Peripheral blood film: 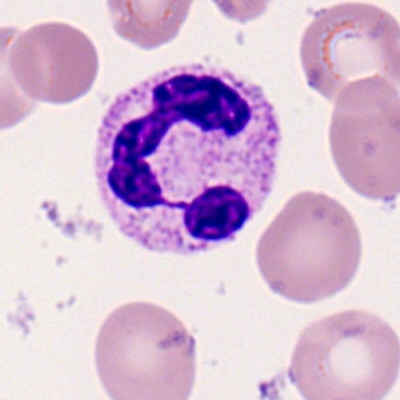Morphology — segmented neutrophil.